Bone marrow aspirate smear: 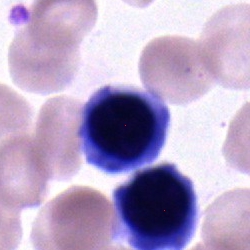

Morphology consistent with a nucleated red cell.